Peripheral blood smear:
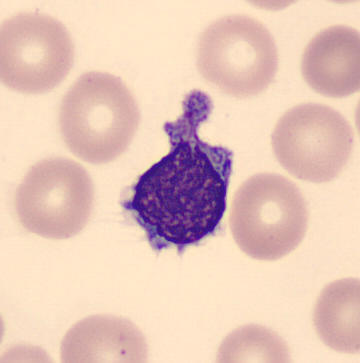

The cell shown is a lymphocyte.